Bone marrow smear: 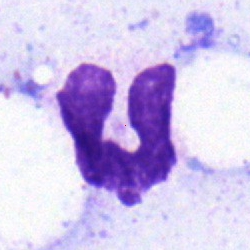

Specimen: bone marrow aspirate smear.
Morphological class: neutrophil (segmented).